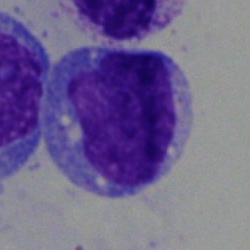{"cell_type": "monocyte"}